Image size 250×250; 40× oil immersion; bone marrow smear — 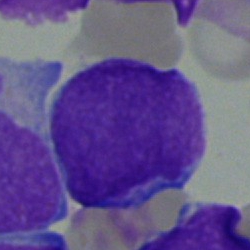

Specimen: bone marrow aspirate smear.
Cell type: blast cell.